Peripheral blood film; field centered on one cell — 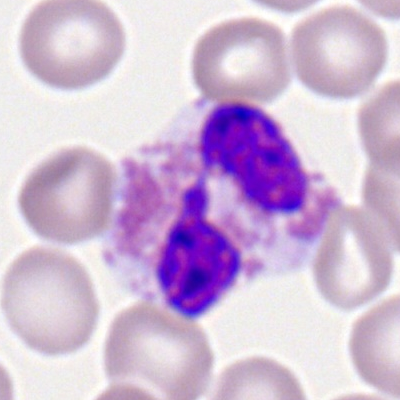
Morphological class = eosinophil.